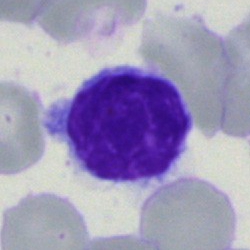 Cell at the center identified as a lymphocyte.